Brightfield, 40× oil-immersion objective; bone marrow smear; cell of interest centered in the field:
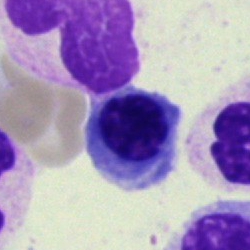Specimen: bone marrow aspirate smear.
Morphological class: nucleated red cell.
Lineage: erythroid.